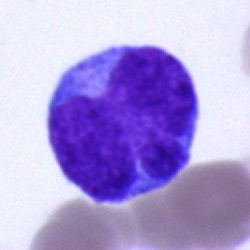
Specimen: bone marrow smear.
Morphological class: blast.